Bone marrow aspirate smear.
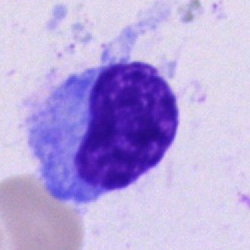 Cell = plasmacyte.